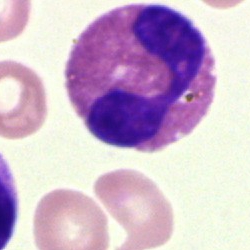

The classification is eosinophilic granulocyte.